Bone marrow smear
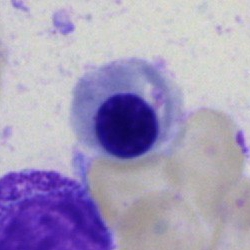The cell shown is an erythroblast.